Field centered on one cell. Bone marrow smear. 250 by 250 pixels
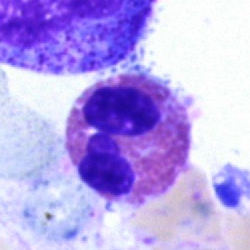Impression → eosinophil.